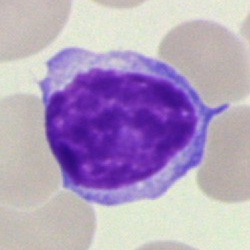 Cell — lymphocyte.